250×250 px · bone marrow smear
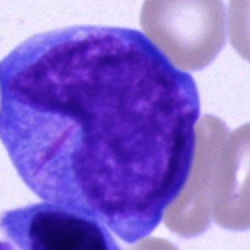 Q: What is shown here?
A: Blast cell.